Bone marrow smear
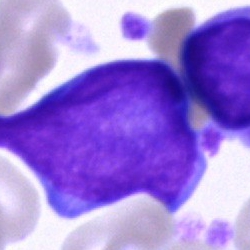The morphological class is blast cell.